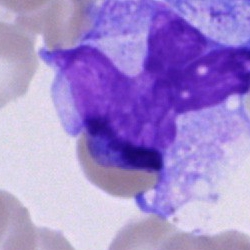
Impression — monocyte.